Bone marrow aspirate smear · 250×250: 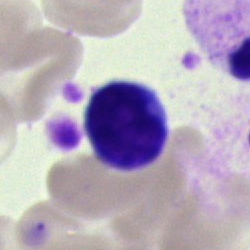
The morphological class is lymphocyte.